Bone marrow smear; 40× oil immersion:
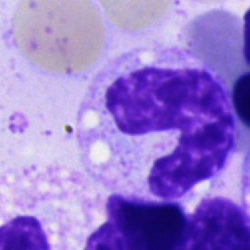 Impression — band-form neutrophil.